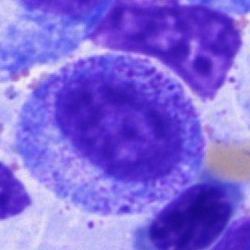
Specimen: bone marrow aspirate smear.
Morphological class: progranulocyte.